Bone marrow aspirate smear — 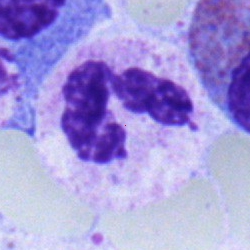 Impression → segmented neutrophil.